Romanowsky stain; peripheral blood smear — 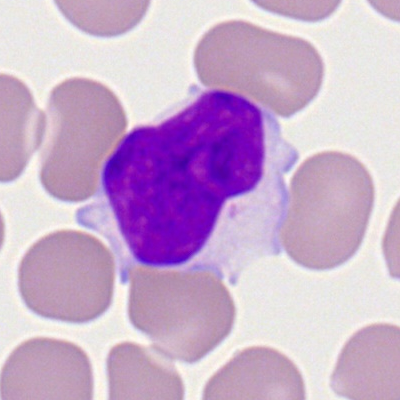

Typical lymphocyte.